Bone marrow smear: 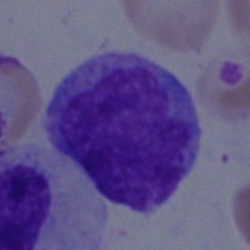

Morphological class = unidentifiable cell.